Romanowsky-stained. Peripheral blood smear: 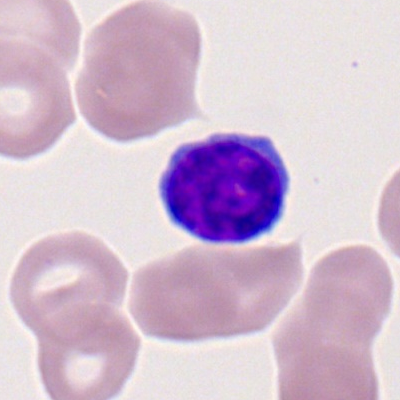
Specimen: peripheral blood film.
Cell type: lymphocyte.